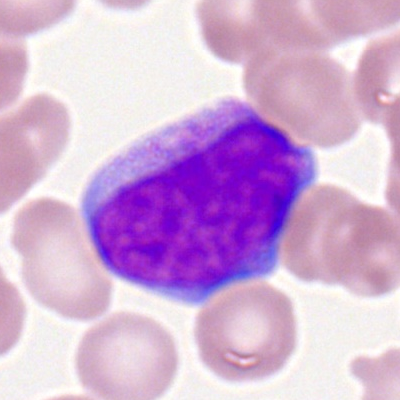 Morphology consistent with a myeloid blast.